Bone marrow smear. MGG-stained. Image size 250×250:
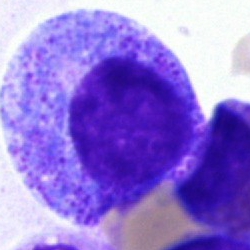
Morphological class — progranulocyte.